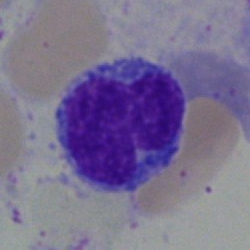

This is a lymphocyte.